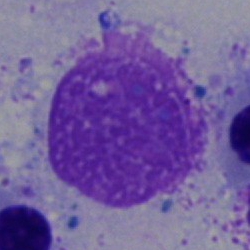

Specimen: bone marrow aspirate smear.
Cell: artifact.